Bone marrow smear.
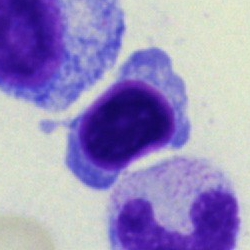
Cell at the center identified as a lymphocyte.